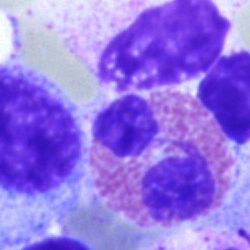Q: What is shown here?
A: It is an eosinophilic granulocyte.